250×250 · bone marrow smear:
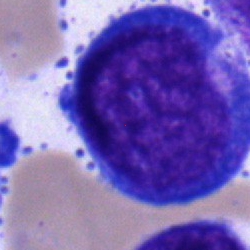

{"cell_type": "blast"}